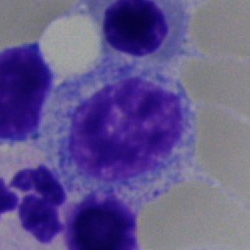
Q: What is shown here?
A: A lymphocyte.